Bone marrow aspirate smear — 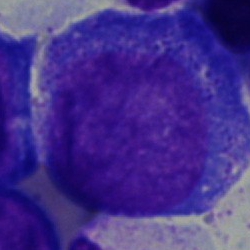

Cell at the center identified as a progranulocyte.